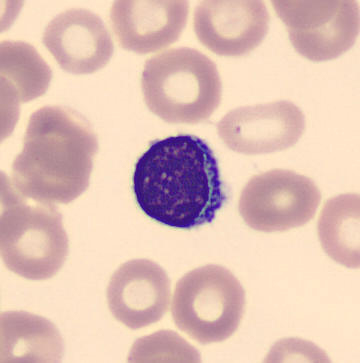 Morphology consistent with a lymphocyte.

Peripheral blood smear.